Bone marrow aspirate smear:
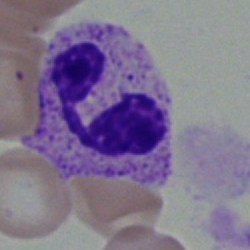 Showing a polymorphonuclear neutrophil.